Bone marrow smear · image size 250×250.
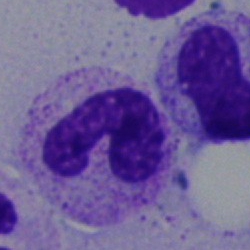 The classification is stab cell.